Bone marrow aspirate smear: 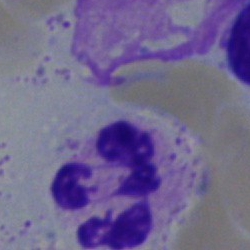 Specimen: bone marrow smear.
Cell: polymorphonuclear neutrophil.